Bone marrow aspirate smear
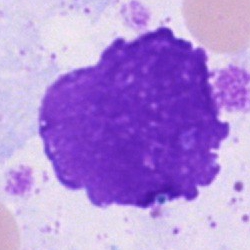

Cell at the center identified as an artefact.